Bone marrow smear: 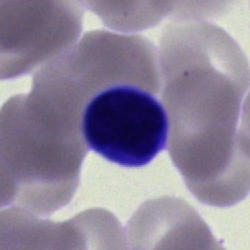 Cell = lymphocyte.